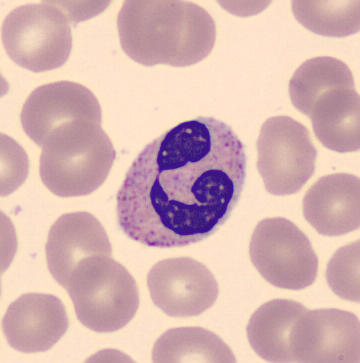
Peripheral blood film. Field centered on one cell.

Cell: polymorphonuclear neutrophil.